Bone marrow smear:
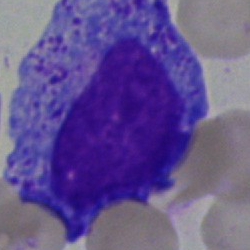The cell shown is a promyelocyte.